Bone marrow aspirate smear
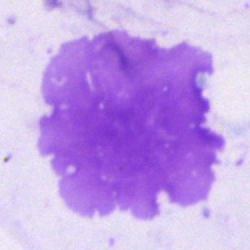
Artefact.